Bone marrow aspirate smear; 250 by 250 pixels:
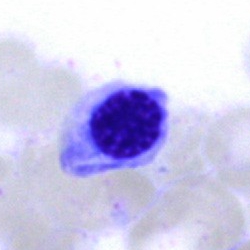
Cell type: nucleated red cell.